Bone marrow smear: 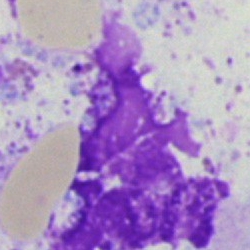 The cell is artifact.